Bone marrow aspirate smear: 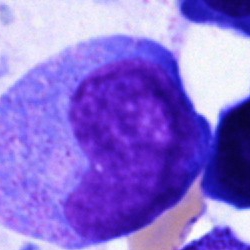
Cell — monocyte.